Romanowsky-stained. Image size 400×400. Peripheral blood film
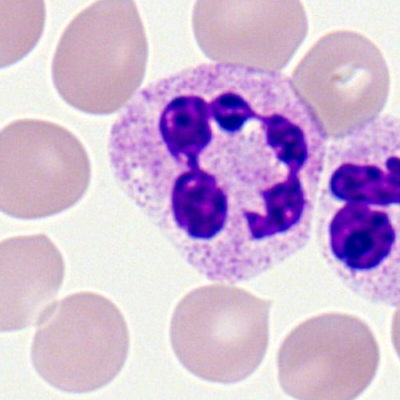

Segmented neutrophil.